Cropped around one cell · bone marrow smear · 250×250 px — 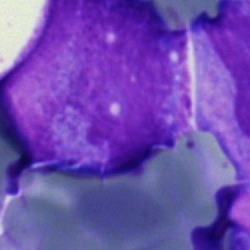
Morphology → blast.